Bone marrow aspirate smear — 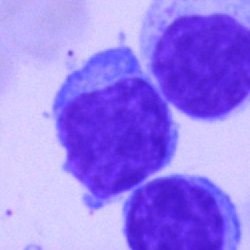Morphological class: lymphocyte.